Brightfield, 100× oil-immersion objective. Peripheral blood smear — 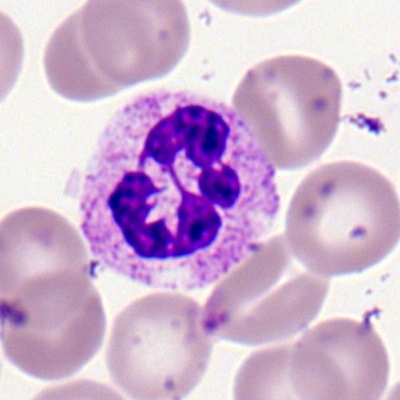 Showing a neutrophil (segmented).